Bone marrow smear:
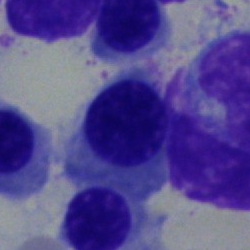The cell type is erythroblast.